Bone marrow smear.
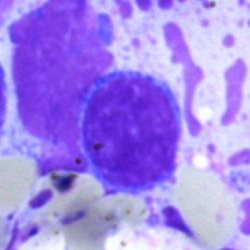
Cell: lymphocyte.